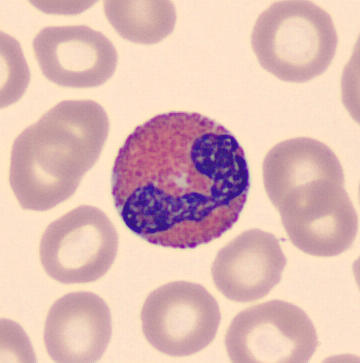 {"cell_type": "eosinophilic granulocyte", "lineage": "myeloid"}